Bone marrow smear:
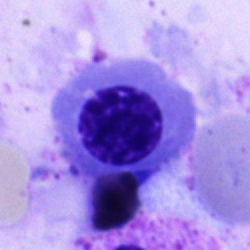

Showing a nucleated red cell.